Bone marrow aspirate smear:
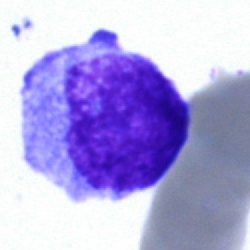 Morphology — blast.